Field centered on one cell · bone marrow smear · brightfield microscopy, 40× oil immersion.
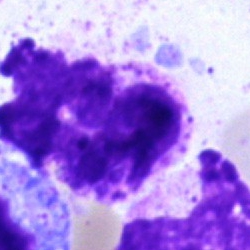 Morphological class: artifact.